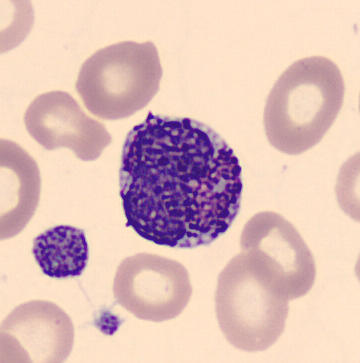 The cell shown is a basophilic granulocyte.
Peripheral blood smear; image size 360×363.